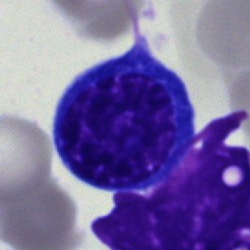Single-cell crop from a bone marrow smear: nucleated red cell.